May-Grünwald-Giemsa/Pappenheim stain; bone marrow smear: 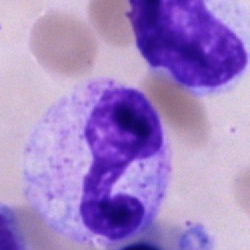 {"cell_type": "polymorphonuclear neutrophil", "lineage": "myeloid"}